Bone marrow aspirate smear — 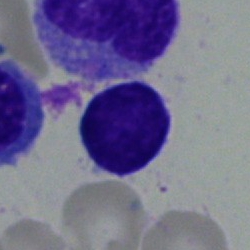Morphology → lymphocyte.